Brightfield, 40× oil-immersion objective; 250 by 250 pixels; bone marrow aspirate smear — 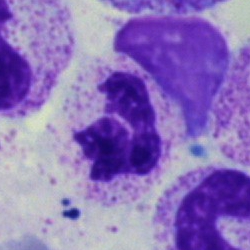

This is a neutrophil (segmented).